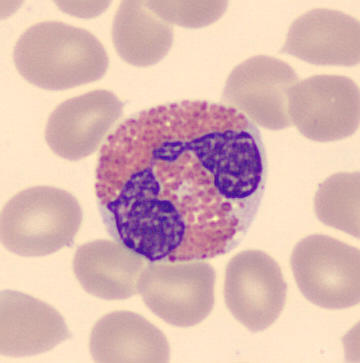

Morphology → eosinophilic granulocyte.